Bone marrow aspirate smear · May-Grünwald-Giemsa/Pappenheim stain.
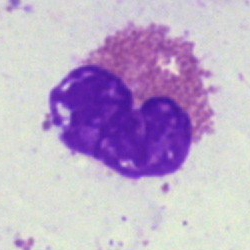

Morphology → eosinophil.